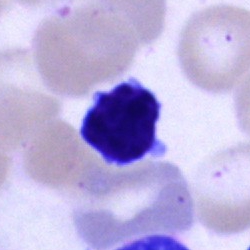
Morphological class = plasmacyte.